Bone marrow smear.
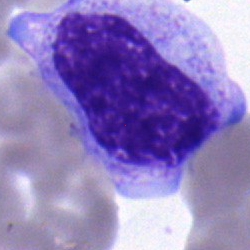 The cell type is promyelocyte.